Bone marrow smear.
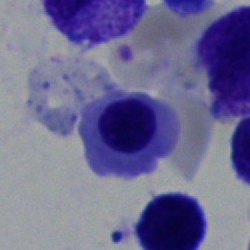 Cell at the center identified as a normoblast.